Bone marrow aspirate smear; MGG-stained; 40× objective, oil immersion: 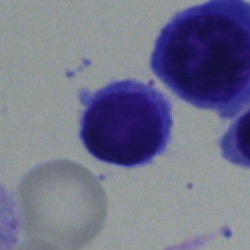
Q: What cell is this?
A: Lymphocyte.